Bone marrow aspirate smear
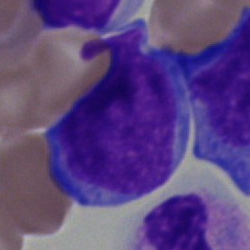
Specimen: bone marrow smear.
Classification: blast.